Bone marrow aspirate smear — 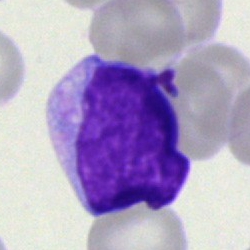 Showing a blast cell.